Bone marrow aspirate smear: 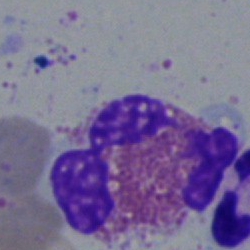

Q: What type of cell is this?
A: It is an eosinophil.